Bone marrow smear.
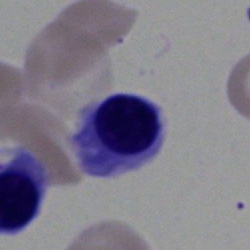
Showing an erythroblast.